Bone marrow smear
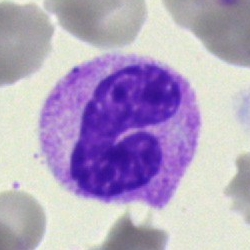 Specimen: bone marrow smear.
Classification: band-form neutrophil.